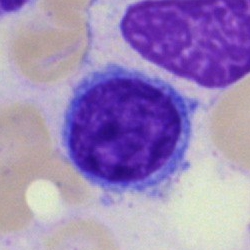Cell: lymphocyte.